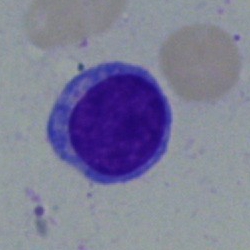Cell at the center identified as a lymphocyte.